Bone marrow smear: 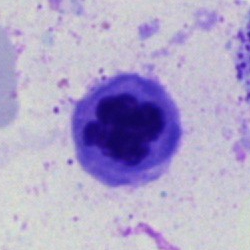

{"cell_type": "normoblast", "lineage": "erythroid"}